Bone marrow aspirate smear:
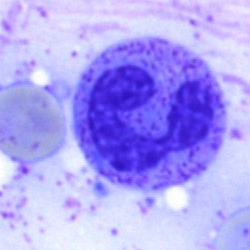

Specimen: bone marrow smear.
Cell type: segmented neutrophil.